Bone marrow aspirate smear: 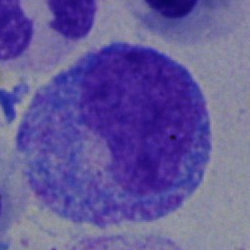
Morphological class: progranulocyte.